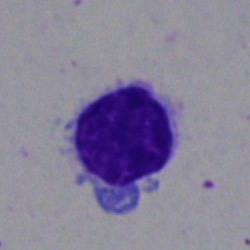Q: Identify the cell.
A: This is a lymphocyte.